100× objective, oil immersion. Image size 400×400. Peripheral blood film.
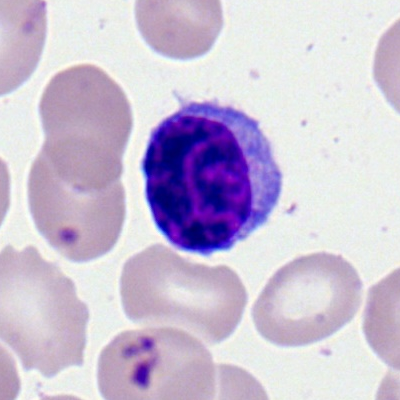The cell is typical lymphocyte.